Peripheral blood smear
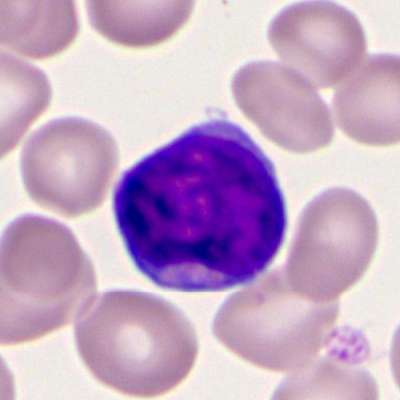 Myeloblast.